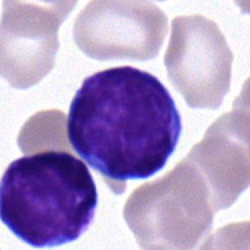Single-cell crop from a bone marrow smear: lymphocyte.